Brightfield microscopy, 40× oil immersion; bone marrow aspirate smear.
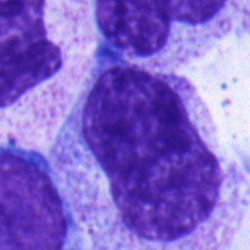

Metamyelocyte.